Bone marrow aspirate smear · cell of interest centered in the field · brightfield, 40× oil-immersion objective.
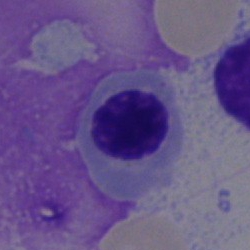
Showing a nucleated red blood cell.